Peripheral blood smear: 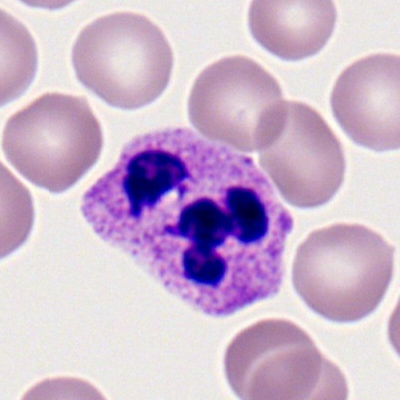Q: What is shown here?
A: Segmented neutrophil.